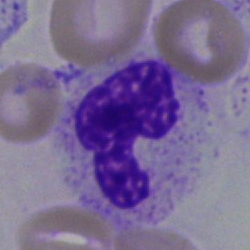Classification = segmented neutrophil.